Bone marrow aspirate smear; Pappenheim-stained; image size 250×250
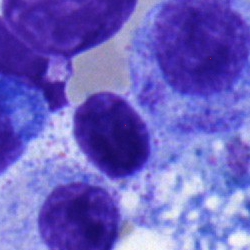

Lymphocyte.